Bone marrow aspirate smear · 250×250:
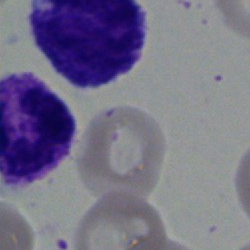Showing a polymorphonuclear neutrophil.